Field centered on one cell; 250 by 250 pixels; bone marrow smear — 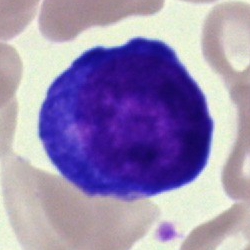

The cell shown is a pronormoblast.